Bone marrow smear: 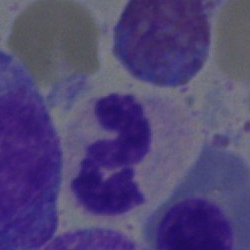
Cell at the center identified as a segmented neutrophil.